Bone marrow smear; image size 250×250.
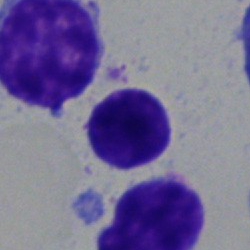

{"cell_type": "lymphocyte", "lineage": "lymphoid"}